400 by 400 pixels. Romanowsky-stained. Peripheral blood film.
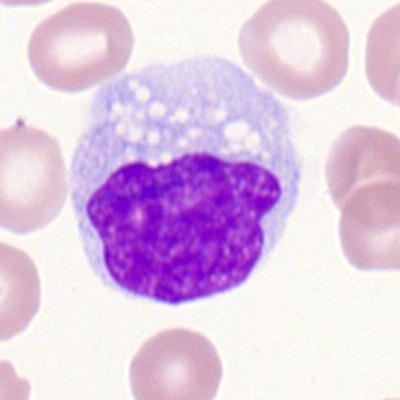

The morphological class is monocyte.